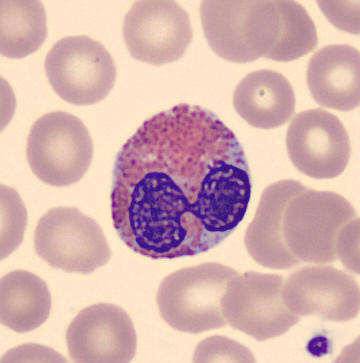

Morphology — eosinophil.

Peripheral blood film.